Bone marrow aspirate smear. 250 by 250 pixels: 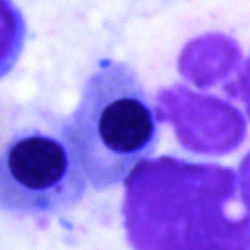An erythroblast.